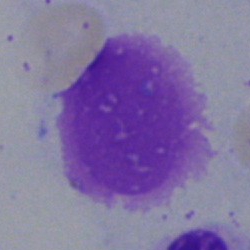
Bone marrow smear showing an artefact.